Bone marrow smear; MGG-stained; 40× oil immersion — 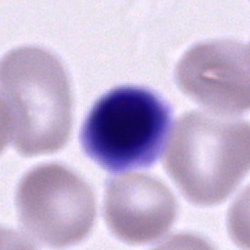 Unidentifiable cell.